Bone marrow smear
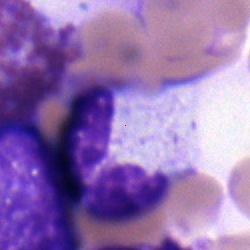

Cell at the center identified as a segmented neutrophil.